May-Grünwald-Giemsa stain · bone marrow smear · image size 250×250
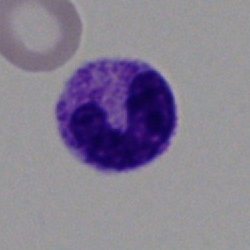The cell shown is a band neutrophil.